Bone marrow aspirate smear
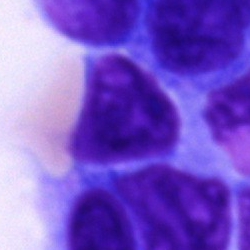 Specimen: bone marrow smear.
Classification: unidentifiable cell.